MGG-stained. Bone marrow smear:
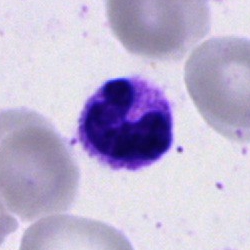
This is a polymorphonuclear neutrophil.